Bone marrow aspirate smear · image size 250×250:
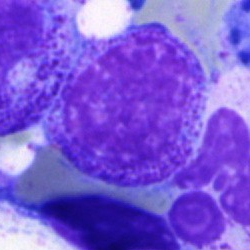Cell — myelocyte.